Bone marrow aspirate smear:
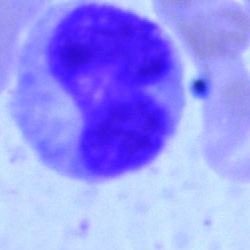 The cell is monocyte.